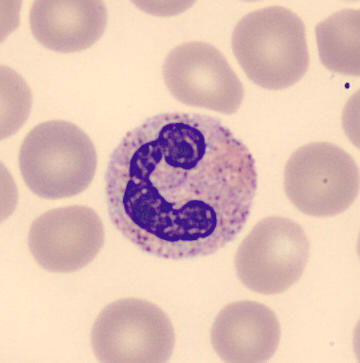The cell type is polymorphonuclear neutrophil.